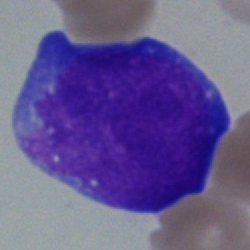A blast cell.